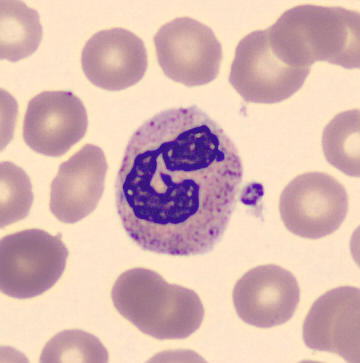 From a peripheral blood smear: a neutrophil (segmented).